Bone marrow smear.
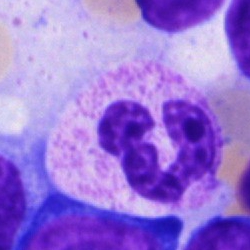Cell at the center identified as a polymorphonuclear neutrophil.